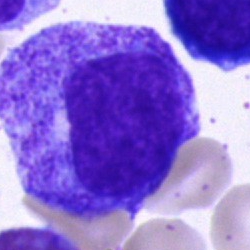

Showing a promyelocyte.